Bone marrow smear.
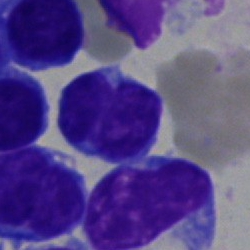 Cell type: lymphocyte.